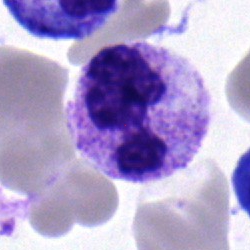
Cell type: polymorphonuclear neutrophil.